Pappenheim-stained. Brightfield microscopy, 40× oil immersion. Bone marrow aspirate smear — 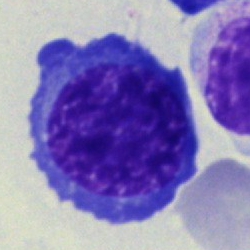 Showing a nucleated red blood cell.